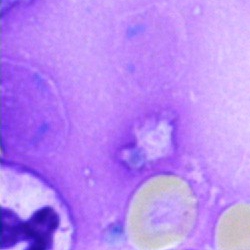

Specimen: bone marrow aspirate smear.
Morphological class: artefact.